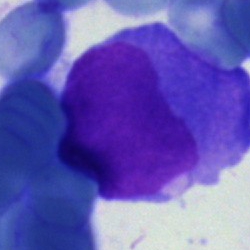 {"cell_type": "blast"}